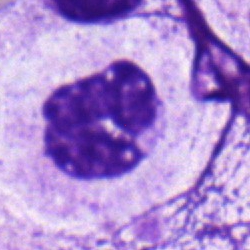Q: Which cell type is shown here?
A: Polymorphonuclear neutrophil.